Bone marrow smear.
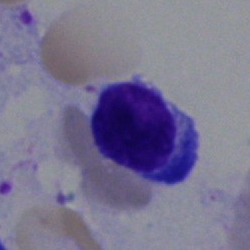
The cell shown is a lymphocyte.